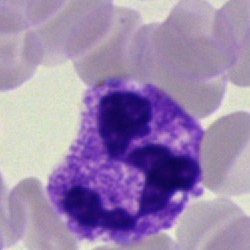
Morphology — segmented neutrophil.